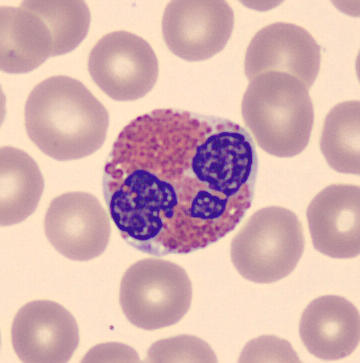 Peripheral blood smear · imaged on a CellaVision DM96 analyser · cropped around one cell.

The cell shown is an eosinophilic granulocyte.